Bone marrow aspirate smear.
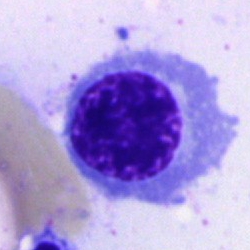Classification — normoblast.